MGG-stained · bone marrow aspirate smear
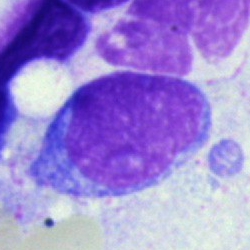
Specimen: bone marrow smear.
Cell type: blast.